Brightfield, 40× oil-immersion objective; bone marrow smear.
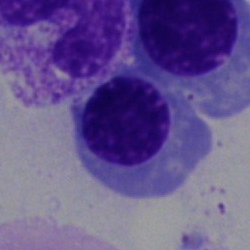

Morphology — erythroblast.